Bone marrow smear
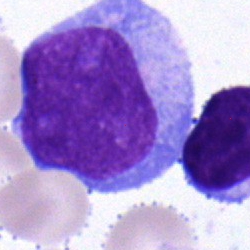Classification = blast.